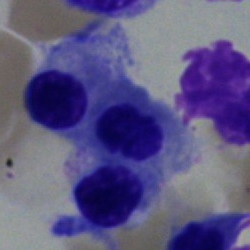
Morphology consistent with a nucleated red cell.